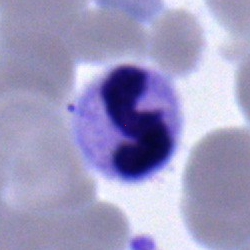Q: What is the morphological classification of this cell?
A: This is a neutrophil (band).